Brightfield microscopy, 40× oil immersion; bone marrow smear: 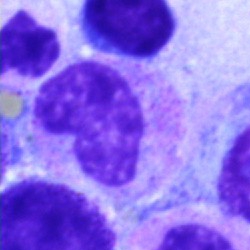

A metamyelocyte.